Brightfield microscopy, 40× oil immersion; bone marrow aspirate smear: 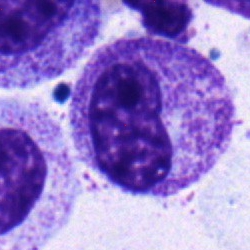 Cell at the center identified as a metamyelocyte.